Image size 250×250; bone marrow smear
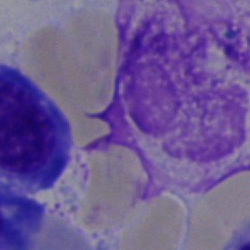 Q: What is shown here?
A: This is an artefact.